Image size 400×400; 100× oil immersion; peripheral blood smear
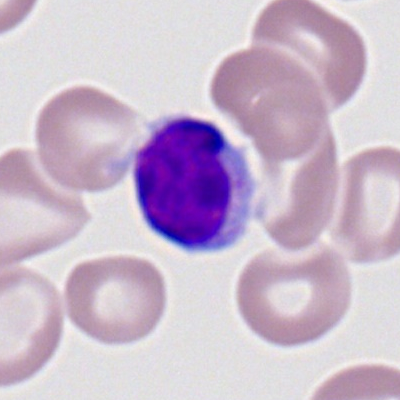

Q: What type of cell is this?
A: This is a typical lymphocyte.